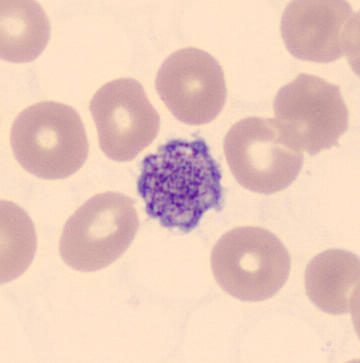 This is a platelet. Preparation: 360 by 363 pixels. Peripheral blood smear. Automated cell imaging (CellaVision DM96).